250×250 px. Bone marrow smear. Brightfield microscopy, 40× oil immersion:
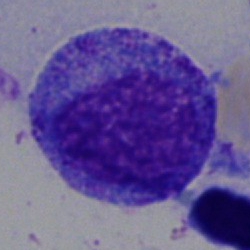
Morphological class: promyelocyte.